400×400. Peripheral blood smear — 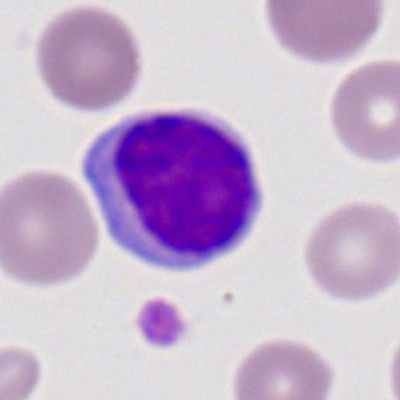 Typical lymphocyte.